250 by 250 pixels · cropped around one cell · bone marrow aspirate smear — 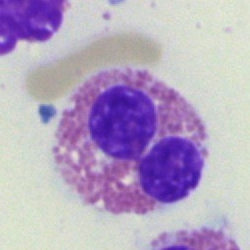 Impression → eosinophil.